Bone marrow smear. 40× oil immersion:
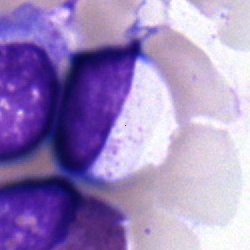Cell at the center identified as a neutrophil (band).